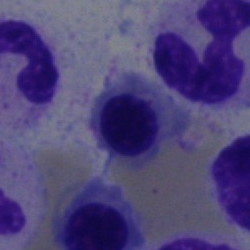

Showing an erythroblast.